Bone marrow aspirate smear
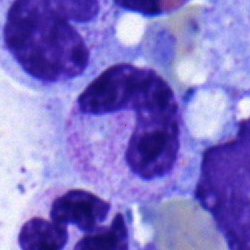
Morphological class — stab cell.